Bone marrow smear
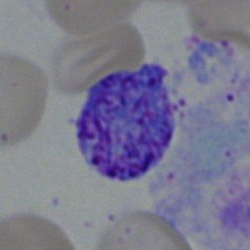 Showing an artifact.